Bone marrow smear. May-Grünwald-Giemsa stain — 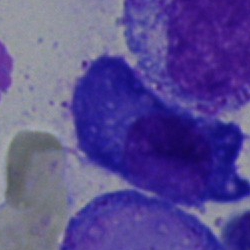
Impression — plasmacyte.